Bone marrow aspirate smear.
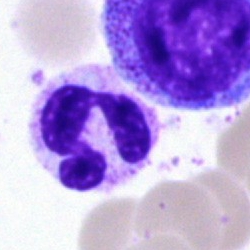
Q: What cell is this?
A: A polymorphonuclear neutrophil.